Bone marrow aspirate smear
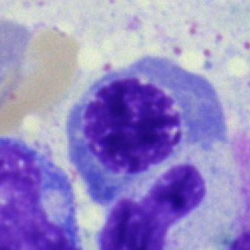{"cell_type": "normoblast", "lineage": "erythroid"}